Image size 250×250. Bone marrow smear
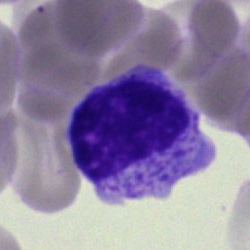

Morphology → myelocyte.